Bone marrow smear; May-Grünwald-Giemsa stain:
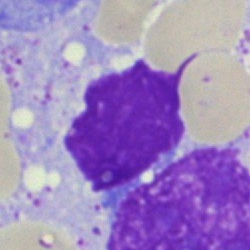 The cell is artefact.